Bone marrow aspirate smear:
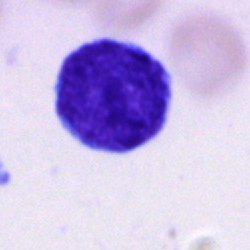 A lymphocyte.